Bone marrow aspirate smear:
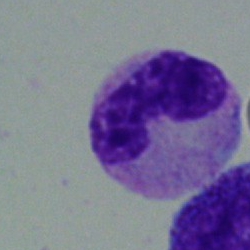
A band-form neutrophil.